Bone marrow aspirate smear:
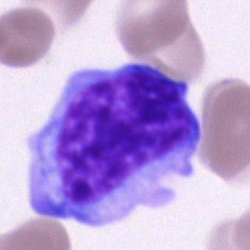

A blast cell.